Bone marrow smear:
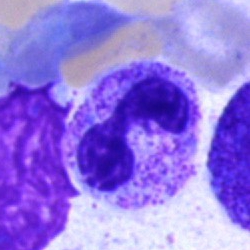
A neutrophil (band).